Bone marrow smear
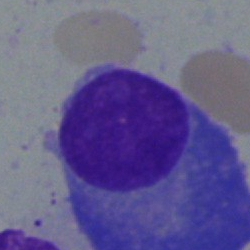Impression — plasmacyte.